Bone marrow smear. May-Grünwald-Giemsa/Pappenheim stain: 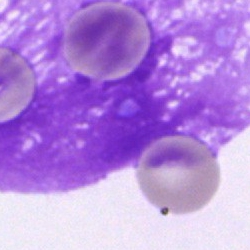
The cell type is artifact.